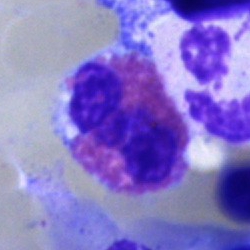 The cell type is eosinophil.